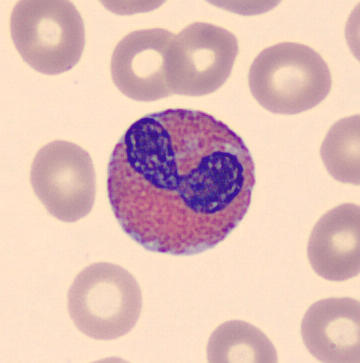
Single-cell crop from a peripheral blood smear: eosinophilic granulocyte.